Image size 250×250. Bone marrow smear.
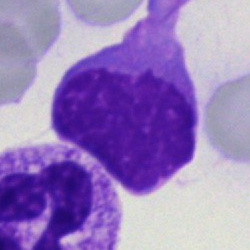
Showing an artefact.